Bone marrow smear: 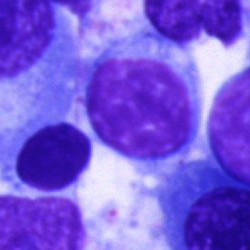

Morphology — lymphocyte.